Bone marrow smear.
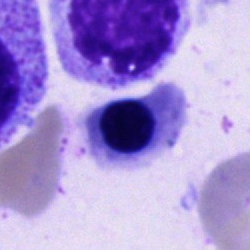

Cell type — normoblast.